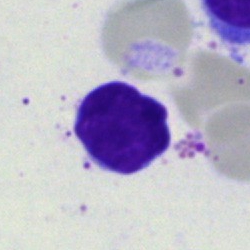

Showing a lymphocyte.